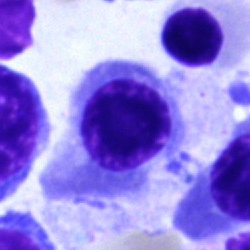

Bone marrow aspirate smear, cell at the center — normoblast.